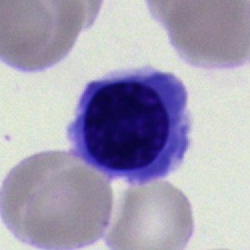A normoblast.